Bone marrow aspirate smear.
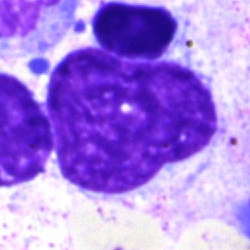 Impression → artefact.